Bone marrow aspirate smear
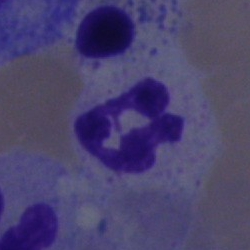
Morphological class = neutrophil (segmented).